Bone marrow aspirate smear
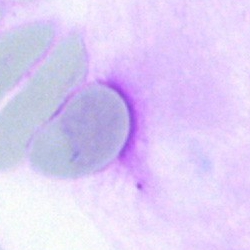
Q: What is shown here?
A: Artifact.